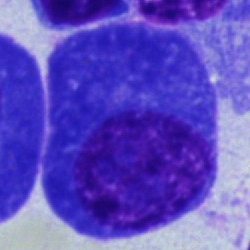{"cell_type": "plasma cell", "lineage": "lymphoid"}